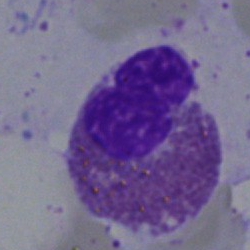

Cell: eosinophilic granulocyte.